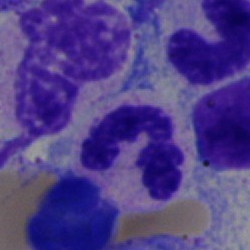Polymorphonuclear neutrophil.